Bone marrow aspirate smear.
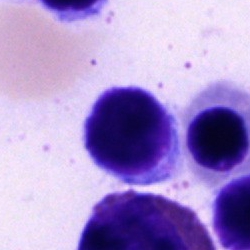 Q: What is the morphological classification of this cell?
A: A lymphocyte.